Bone marrow aspirate smear: 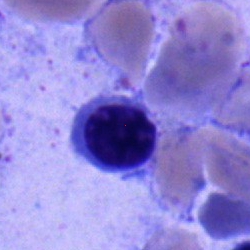

Cell type: nucleated red cell.